Peripheral blood film:
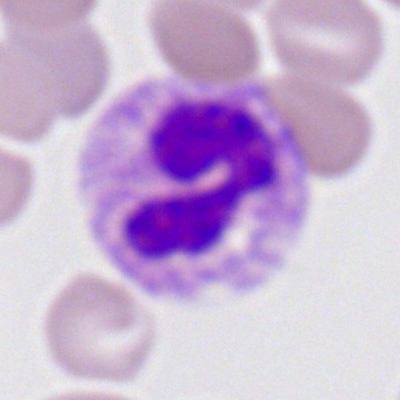
This is a neutrophil (segmented).